Bone marrow aspirate smear.
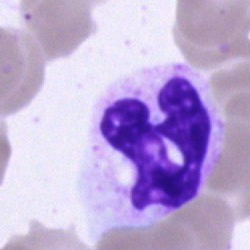 Q: Identify the cell.
A: A polymorphonuclear neutrophil.